Bone marrow aspirate smear · MGG-stained · 250×250 px:
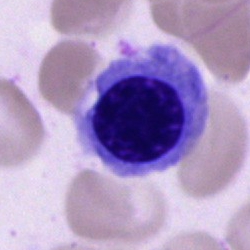

Morphology consistent with a normoblast.